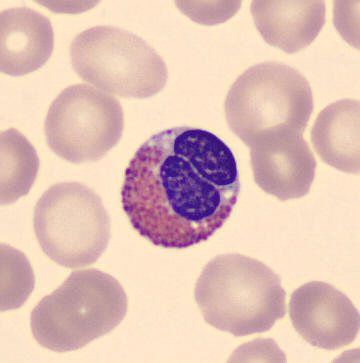
Impression — eosinophilic granulocyte.